Bone marrow aspirate smear · Pappenheim-stained — 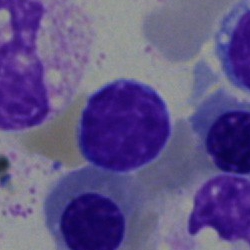Morphology consistent with a lymphocyte.